Pappenheim-stained. Bone marrow aspirate smear. 250×250: 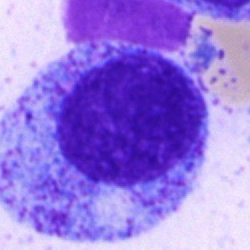
Morphological class — progranulocyte.